Bone marrow smear.
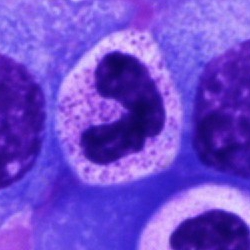
Q: Identify the cell.
A: Neutrophil (band).